Bone marrow smear. MGG-stained: 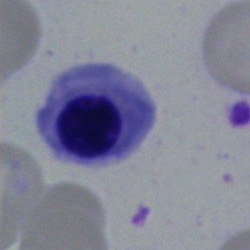A nucleated red blood cell.